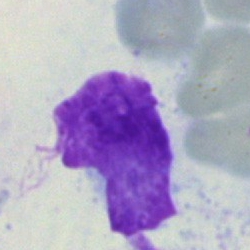 Q: What is shown here?
A: This is an artefact.